Bone marrow smear
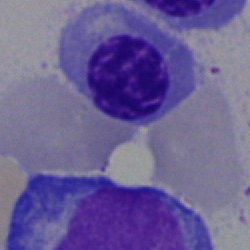 Cell type — nucleated red blood cell.